Bone marrow aspirate smear
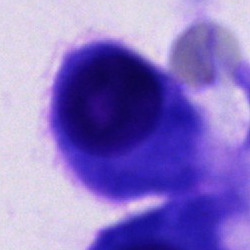
This is a cell not matching the other categories.